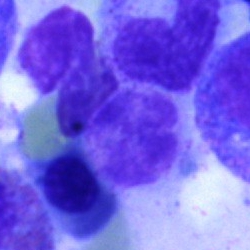 The classification is artifact.